Brightfield, 40× oil-immersion objective; bone marrow aspirate smear:
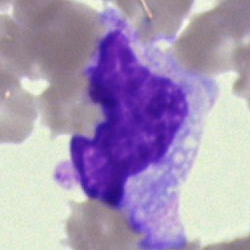
Morphology — artefact.